Brightfield, 40× oil-immersion objective · bone marrow smear: 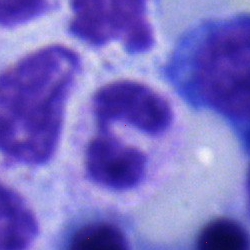 Specimen: bone marrow smear.
Cell: neutrophil (segmented).
Lineage: myeloid.